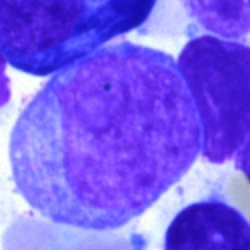
Cell type — blast.